Bone marrow aspirate smear.
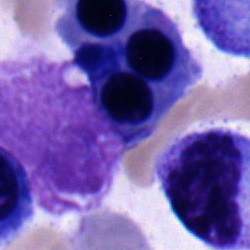Cell — nucleated red blood cell.